Bone marrow aspirate smear.
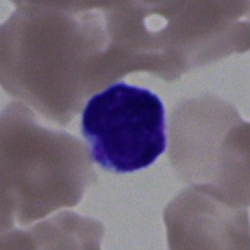
{"cell_type": "lymphocyte", "lineage": "lymphoid"}